Bone marrow aspirate smear.
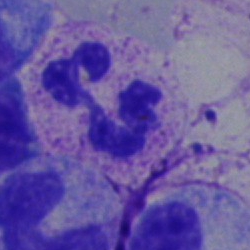

Morphological class — polymorphonuclear neutrophil.